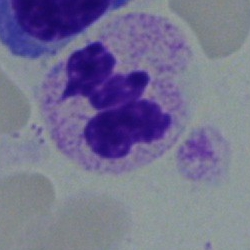

Morphological class — neutrophil (segmented).